Peripheral blood smear: 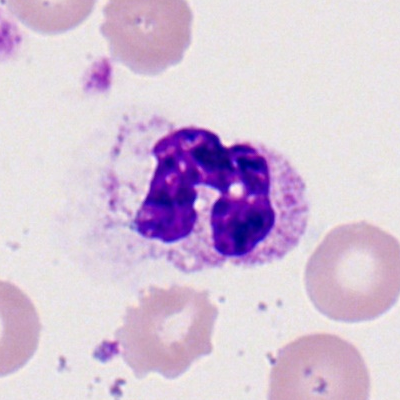

Q: Which cell type is shown here?
A: Segmented neutrophil.